Bone marrow smear; 250×250
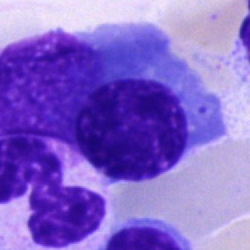A blast cell.